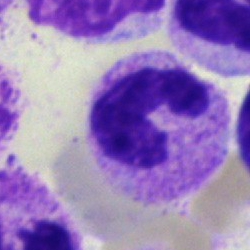

{"cell_type": "stab cell", "lineage": "myeloid"}